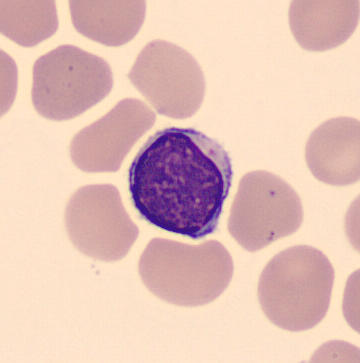

Classification — lymphocyte.
Peripheral blood smear; 360×363.